Field centered on one cell; 40× objective, oil immersion; bone marrow smear.
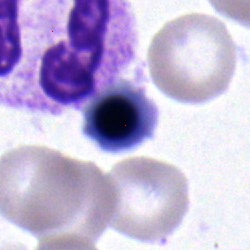
Erythroblast.